May-Grünwald-Giemsa/Pappenheim stain. Field centered on one cell. Bone marrow aspirate smear
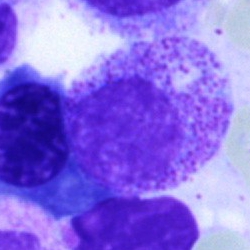
Q: What type of cell is this?
A: This is a myelocyte.